Imaged on a CellaVision DM96 analyser. Peripheral blood film. Cell of interest centered in the field: 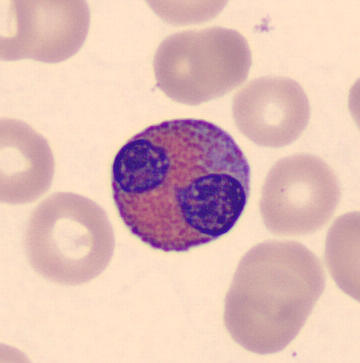Specimen: peripheral blood film.
Classification: eosinophilic granulocyte.